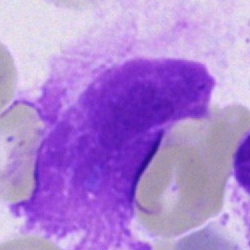

Specimen: bone marrow smear.
Cell type: artifact.